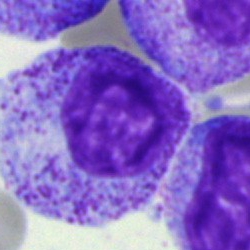Q: Which cell type is shown here?
A: A myelocyte.